Brightfield, 40× oil-immersion objective · bone marrow smear.
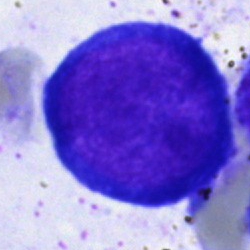The classification is proerythroblast.